Bone marrow aspirate smear.
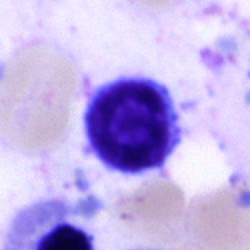
Morphological class: lymphocyte.